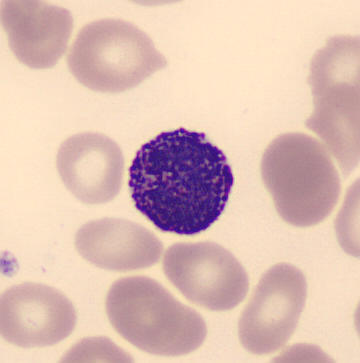

Impression — basophilic granulocyte.